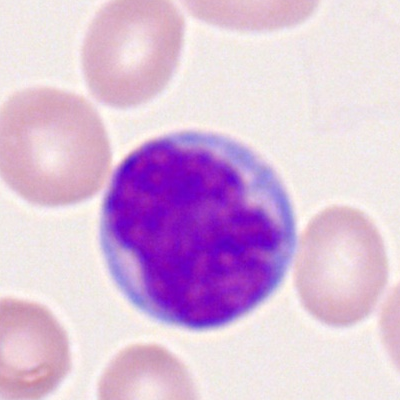
Q: What is shown here?
A: It is a myeloid blast.